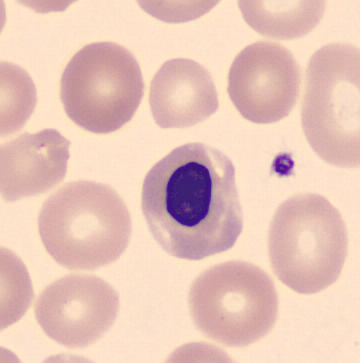Image: Peripheral blood smear · CellaVision DM96. Classification — nucleated red blood cell.